Bone marrow aspirate smear
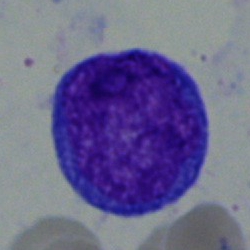

Classification = blast cell.